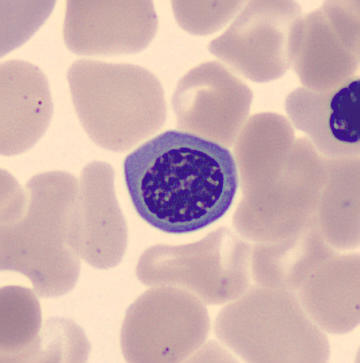

An erythroblast. Peripheral blood smear.